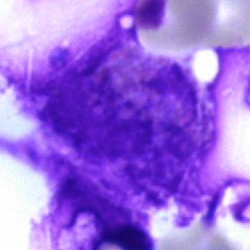
Q: What is shown here?
A: It is an artifact.